Single-cell crop; image size 400×400; peripheral blood film.
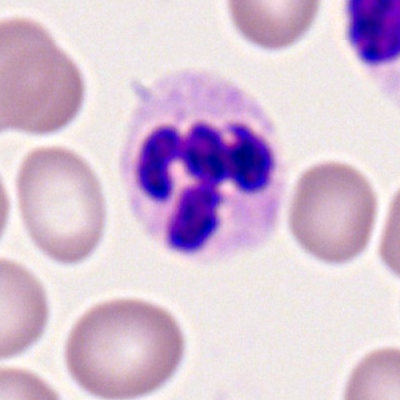 Morphology — polymorphonuclear neutrophil.